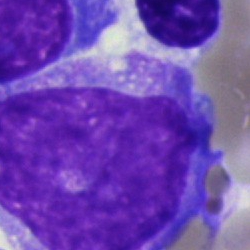

Bone marrow smear showing a blast cell.